Bone marrow aspirate smear.
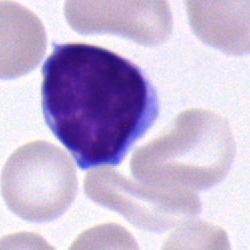This is a lymphocyte.